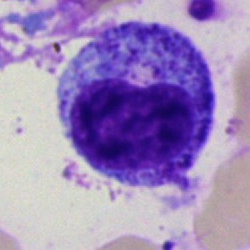Q: What type of cell is this?
A: Promyelocyte.